Bone marrow aspirate smear:
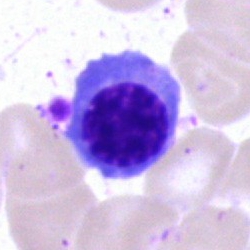

Showing a nucleated red cell.